Bone marrow smear — 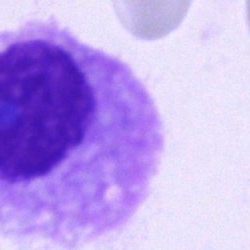
Classification: plasmacyte.